Bone marrow aspirate smear · cropped around one cell:
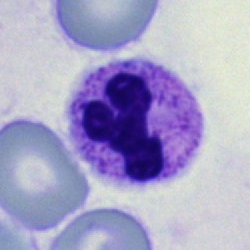
A neutrophil (segmented).